Bone marrow smear; May-Grünwald-Giemsa stain: 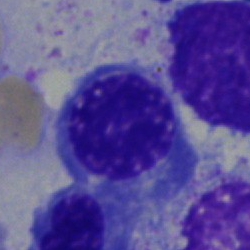
Q: What is shown here?
A: It is a nucleated red cell.